Pappenheim-stained · bone marrow smear:
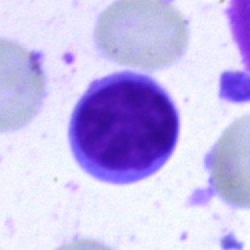 Showing a lymphocyte.